May-Grünwald-Giemsa/Pappenheim stain · cell of interest centered in the field · bone marrow aspirate smear
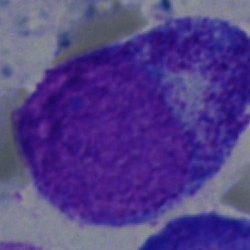Impression — progranulocyte.